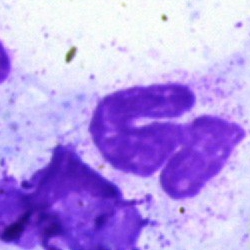
Single-cell crop from a bone marrow smear: artifact.